Bone marrow smear:
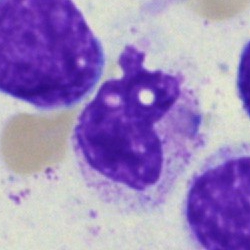 Classification = stab cell.